Bone marrow smear
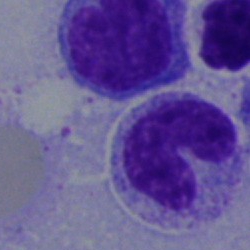

{"cell_type": "band neutrophil"}